Pappenheim-stained. Image size 250×250. Bone marrow smear.
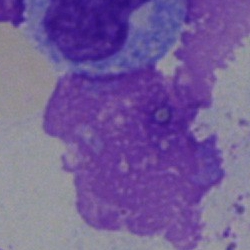 The cell is artifact.